250 by 250 pixels. MGG-stained. Bone marrow aspirate smear — 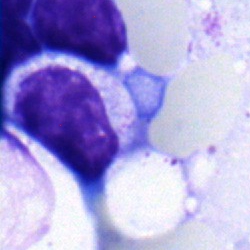
Cell type = myelocyte.